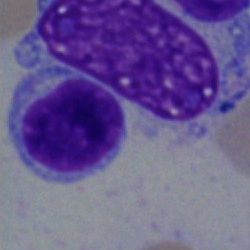 Cell type = lymphocyte.